Single-cell crop · bone marrow smear · May-Grünwald-Giemsa/Pappenheim stain — 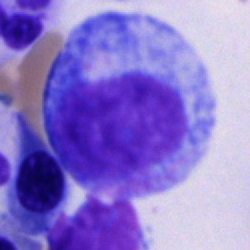

Q: What cell is this?
A: This is a progranulocyte.